Bone marrow smear: 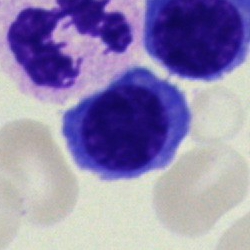Morphology → normoblast.